Bone marrow smear — 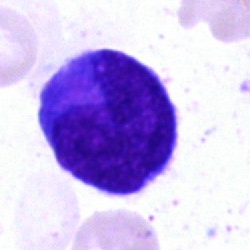 Specimen: bone marrow aspirate smear.
Cell type: blast.